40× oil immersion · cropped around one cell · bone marrow aspirate smear
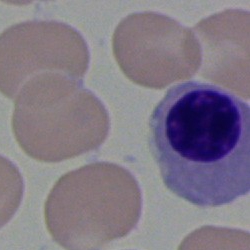
Q: What is the morphological classification of this cell?
A: It is a nucleated red cell.